250×250; brightfield microscopy, 40× oil immersion; bone marrow aspirate smear.
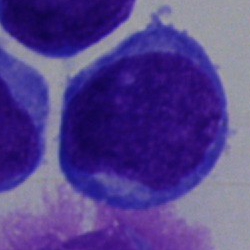
Specimen: bone marrow smear.
Cell type: blast cell.